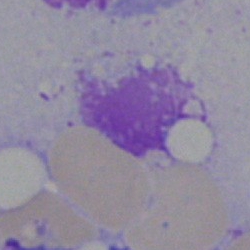

The classification is artefact.